250×250. Brightfield microscopy, 40× oil immersion. Bone marrow aspirate smear:
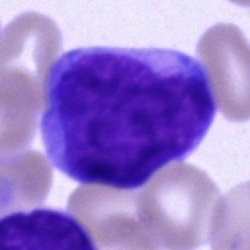 Specimen: bone marrow smear.
Cell type: blast.